Bone marrow aspirate smear. Image size 250×250.
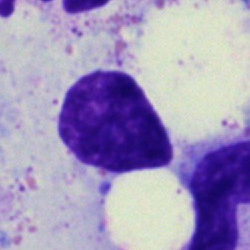
Cell at the center identified as an artifact.